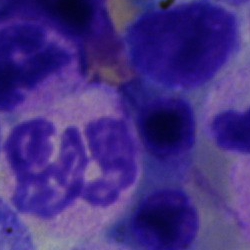
Q: What is shown here?
A: It is a polymorphonuclear neutrophil.